250 by 250 pixels · bone marrow smear.
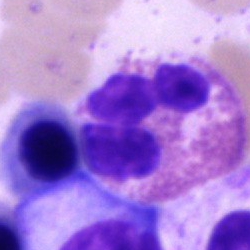

Q: Identify the cell.
A: This is an eosinophil.